Bone marrow aspirate smear — 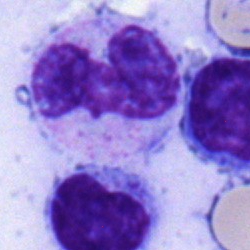 {"cell_type": "stab cell"}